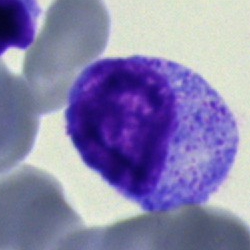

Bone marrow aspirate smear, cell at the center — progranulocyte.